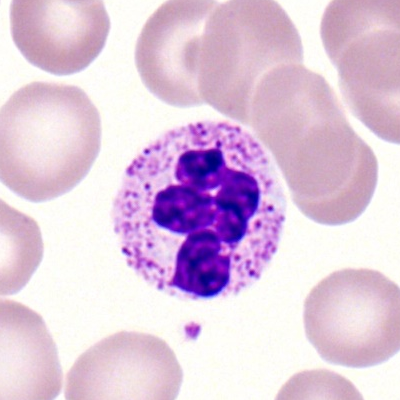

Morphological class: polymorphonuclear neutrophil.